Bone marrow smear.
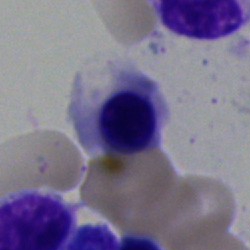A normoblast.